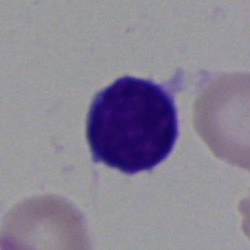 Impression → blast.